Bone marrow smear
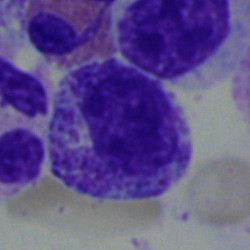Myelocyte.